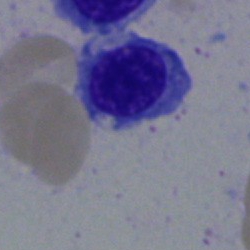 {"cell_type": "nucleated red blood cell", "lineage": "erythroid"}